Bone marrow aspirate smear:
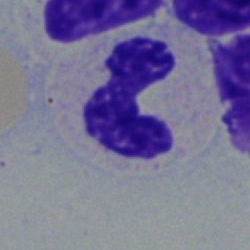Impression — neutrophil (segmented).